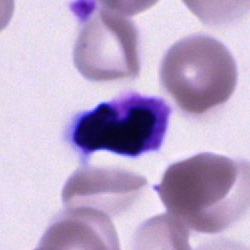

This is a neutrophil (segmented).